MGG-stained. Bone marrow aspirate smear.
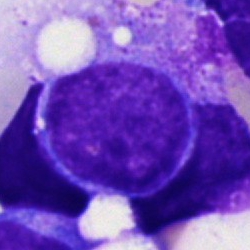 Cell type: blast.